Brightfield microscopy, 40× oil immersion. MGG-stained. Bone marrow aspirate smear
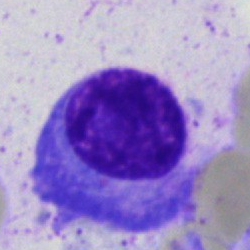

Cell = plasma cell.